Bone marrow aspirate smear: 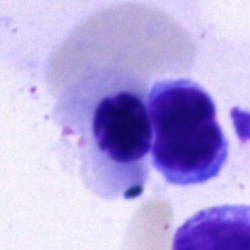 Morphology consistent with a nucleated red blood cell.